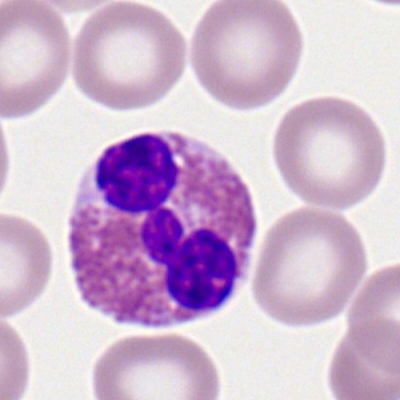
Peripheral blood smear showing an eosinophilic granulocyte.